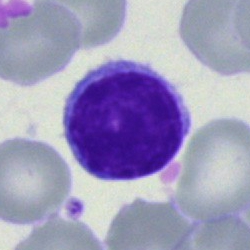

{"cell_type": "lymphocyte", "lineage": "lymphoid"}